Bone marrow smear — 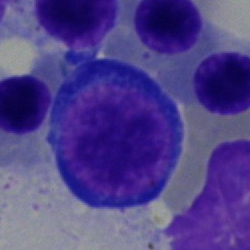
A pronormoblast.